Bone marrow aspirate smear:
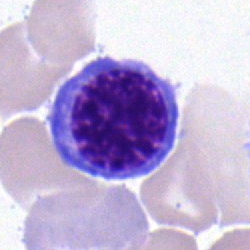
This is a normoblast.